Bone marrow aspirate smear
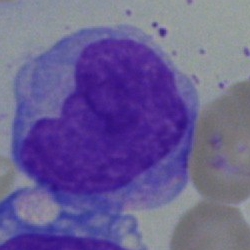

{"cell_type": "monocyte"}